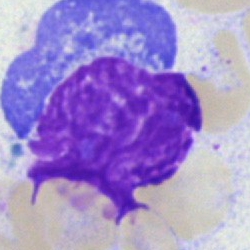
Q: What is shown here?
A: This is an artefact.